40× oil immersion · bone marrow aspirate smear — 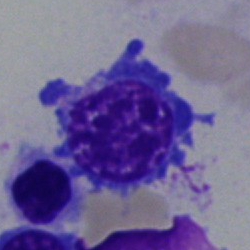
The cell shown is a normoblast.